Bone marrow smear — 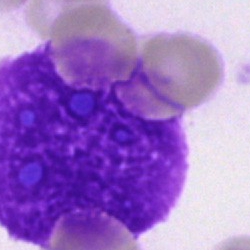 An artifact.